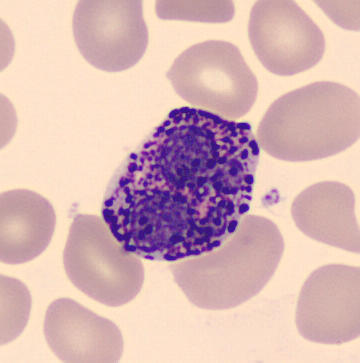

The classification is basophilic granulocyte.